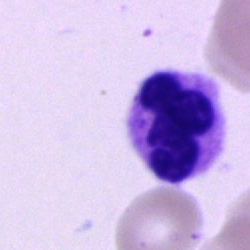

Polymorphonuclear neutrophil.